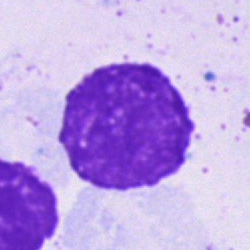

The morphological class is artefact.